Bone marrow aspirate smear
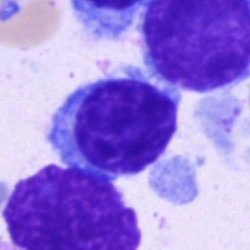
Morphology consistent with a lymphocyte.